Bone marrow smear · MGG-stained
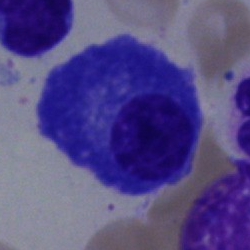 Q: Which cell type is shown here?
A: A plasmacyte.